Brightfield, 40× oil-immersion objective · cell of interest centered in the field · bone marrow aspirate smear: 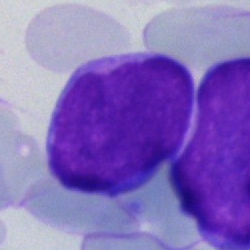The classification is blast.